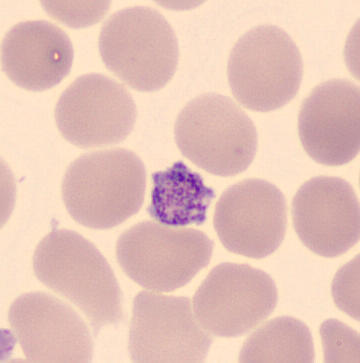
Preparation: Peripheral blood smear. Q: What is this?
A: It is a thrombocyte.